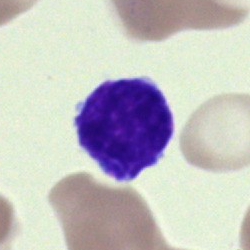Morphological class = lymphocyte.